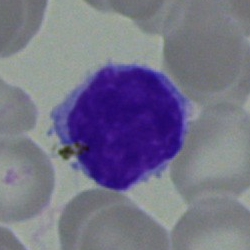Q: Identify the cell.
A: It is a lymphocyte.